Peripheral blood film · Romanowsky-stained — 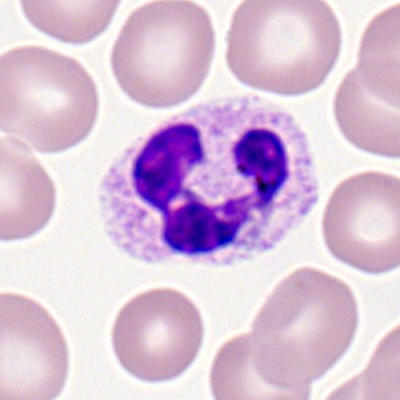

Morphology — segmented neutrophil.